Bone marrow smear. 250 by 250 pixels.
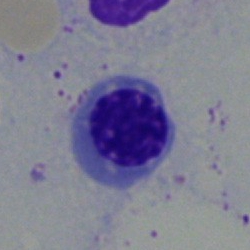

The classification is nucleated red cell.